Bone marrow smear · May-Grünwald-Giemsa/Pappenheim stain · 250 by 250 pixels.
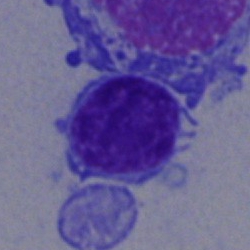 Showing a lymphocyte.